Image size 400×400; peripheral blood film.
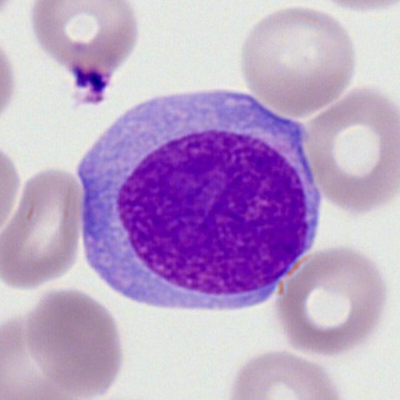 Cell at the center identified as a myeloblast.